Bone marrow aspirate smear.
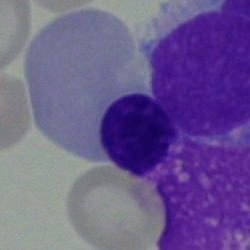
Cell type = normoblast.